Bone marrow aspirate smear
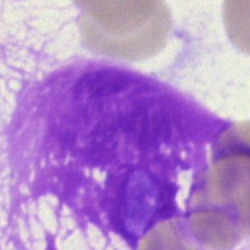Artefact.